Bone marrow smear — 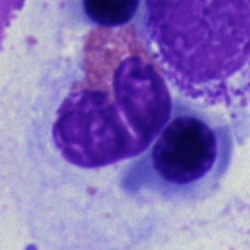 This is an eosinophil.